MGG-stained. Bone marrow aspirate smear.
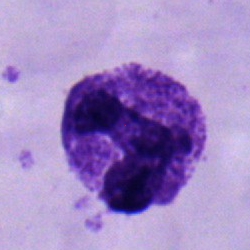 Cell at the center identified as a segmented neutrophil.